Cropped around one cell; bone marrow smear; May-Grünwald-Giemsa stain — 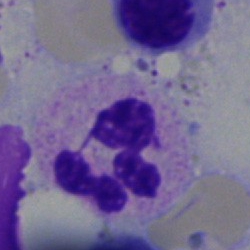

Showing a segmented neutrophil.